Bone marrow aspirate smear: 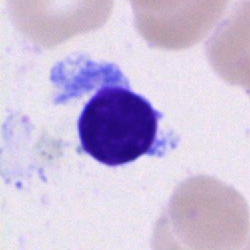 Specimen: bone marrow smear.
Cell: lymphocyte.
Lineage: lymphoid.